Bone marrow aspirate smear. Image size 250×250:
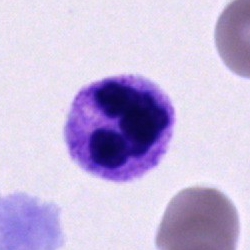Specimen: bone marrow aspirate smear.
Cell: neutrophil (segmented).
Lineage: myeloid.